Bone marrow aspirate smear — 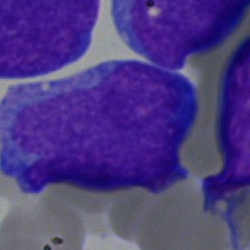
Cell = blast.